Bone marrow smear. 40× oil immersion.
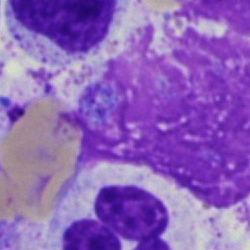 This is an artifact.